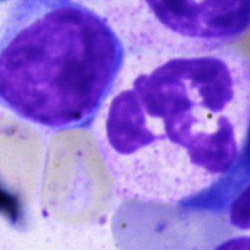
Q: Which cell type is shown here?
A: A neutrophil (segmented).